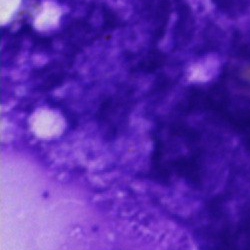Bone marrow aspirate smear, cell at the center — artefact.